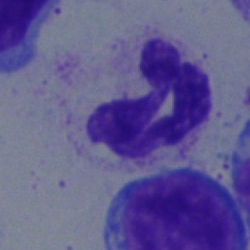 A polymorphonuclear neutrophil on a bone marrow smear.